Bone marrow smear — 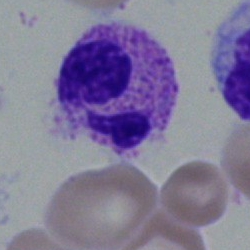 {"cell_type": "polymorphonuclear neutrophil", "lineage": "myeloid"}